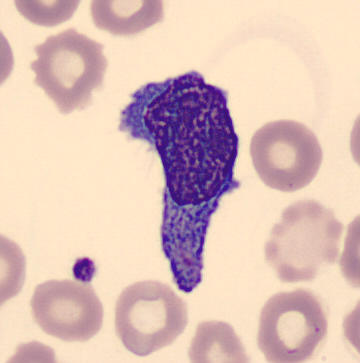
Image: MGG stain · peripheral blood film.
Classification — monocyte.